Pappenheim-stained; bone marrow smear; 250 by 250 pixels: 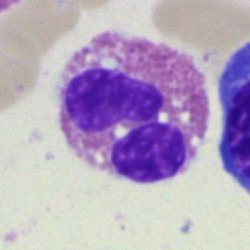Cell at the center identified as an eosinophilic granulocyte.